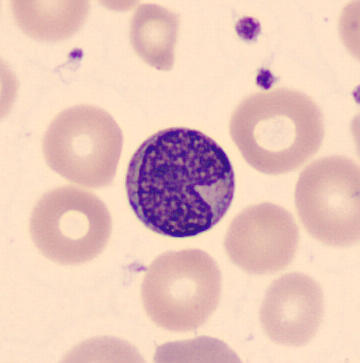
Q: Identify the cell.
A: This is a metamyelocyte.